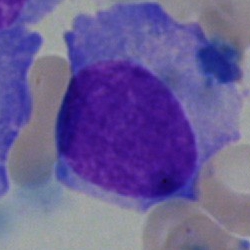
Bone marrow smear showing a plasma cell.